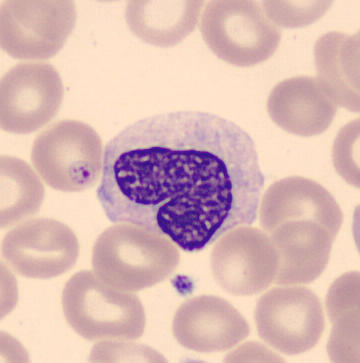
This is a neutrophil (band).